Bone marrow aspirate smear: 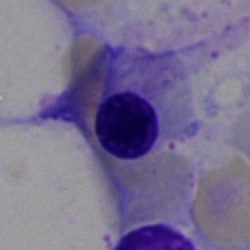 Showing a nucleated red blood cell.